Single-cell crop. Peripheral blood film. Romanowsky-stained — 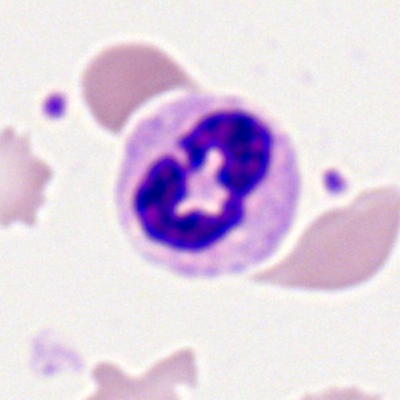
Q: What cell is this?
A: A segmented neutrophil.